Bone marrow aspirate smear. Brightfield, 40× oil-immersion objective.
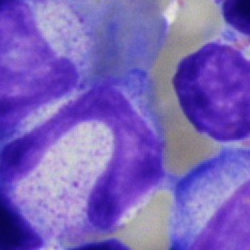
The cell shown is a neutrophil (band).